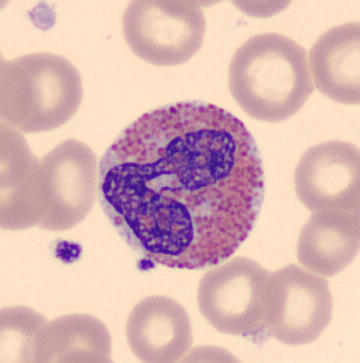This is an eosinophilic granulocyte.